Bone marrow smear:
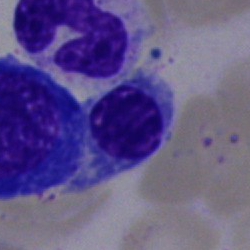 Specimen: bone marrow smear.
Cell: nucleated red blood cell.